Bone marrow smear.
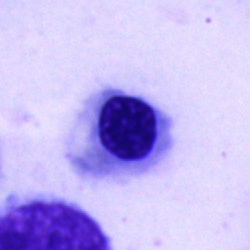Specimen: bone marrow aspirate smear.
Cell: nucleated red cell.